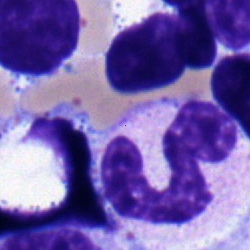Impression — neutrophil (segmented).